250 by 250 pixels. Bone marrow aspirate smear: 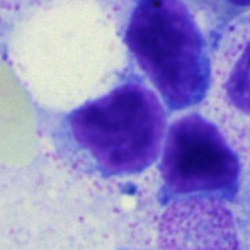

The cell shown is a lymphocyte.